May-Grünwald-Giemsa stain; 250 by 250 pixels; bone marrow aspirate smear:
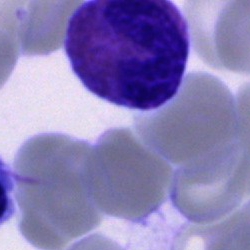
Q: What cell is this?
A: This is an eosinophilic granulocyte.